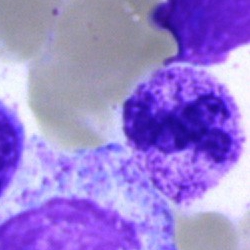A neutrophil (segmented).